40× oil immersion. Bone marrow aspirate smear:
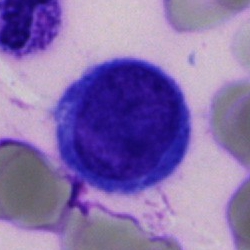 Classification — blast.